May-Grünwald-Giemsa/Pappenheim stain. Bone marrow aspirate smear.
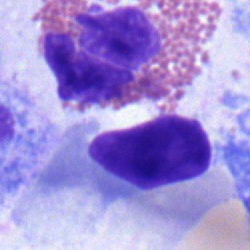Morphology — eosinophil.